Bone marrow smear:
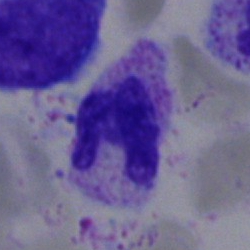 Cell = polymorphonuclear neutrophil.